Bone marrow smear
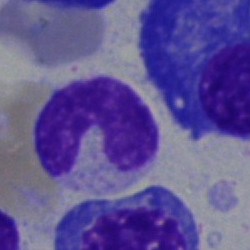
Q: What is the morphological classification of this cell?
A: This is a neutrophil (band).